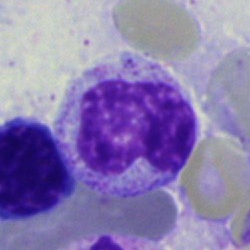 Q: Identify the cell.
A: Metamyelocyte.